40× oil immersion · bone marrow smear: 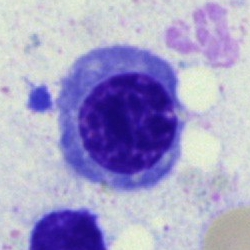

Showing a normoblast.